250 by 250 pixels; bone marrow aspirate smear
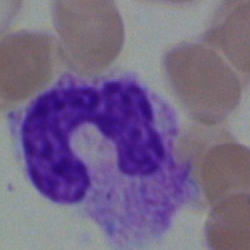This is a band-form neutrophil.